40× objective, oil immersion; bone marrow aspirate smear.
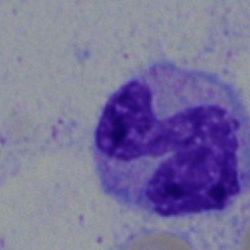

The cell is monocyte.